Peripheral blood smear.
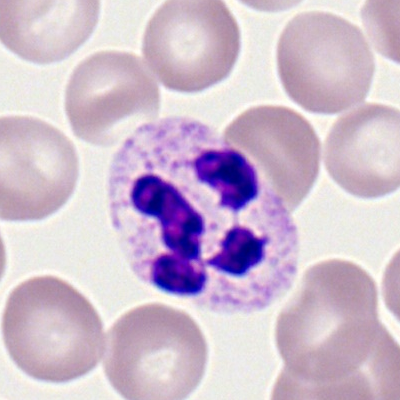Classification = neutrophil (segmented).